Bone marrow smear: 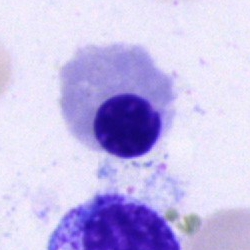Morphology → nucleated red blood cell.